Peripheral blood smear: 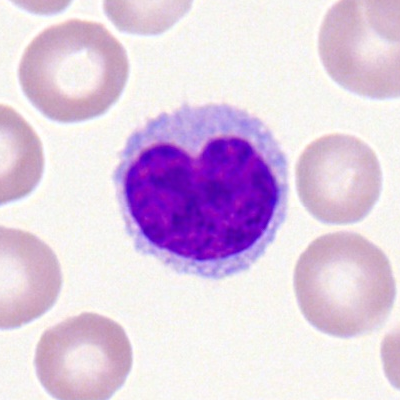 Specimen: peripheral blood smear.
Cell: typical lymphocyte.
Lineage: lymphoid.